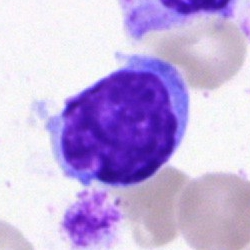

Cell type — lymphocyte.